Bone marrow smear; MGG-stained; cropped around one cell.
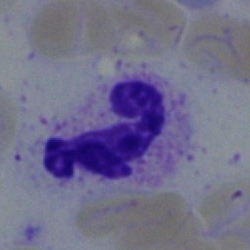

Specimen: bone marrow aspirate smear.
Cell type: polymorphonuclear neutrophil.